Bone marrow smear — 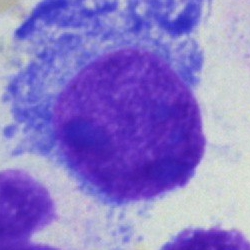Specimen: bone marrow smear.
Cell type: plasmacyte.
Lineage: lymphoid.